Bone marrow smear
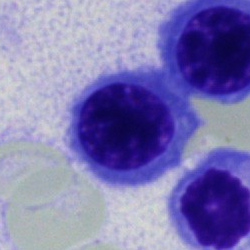 Nucleated red blood cell.